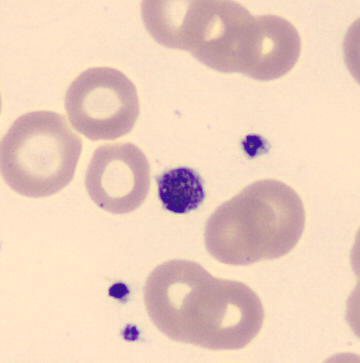
A platelet on a peripheral blood smear.